Bone marrow aspirate smear.
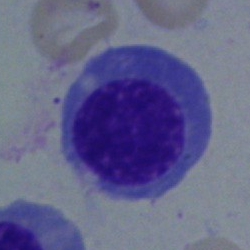 Q: Which cell type is shown here?
A: Nucleated red cell.